Bone marrow aspirate smear. Brightfield microscopy, 40× oil immersion — 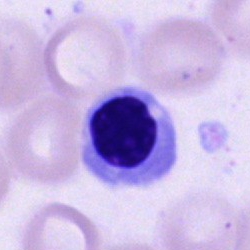
Q: What is the morphological classification of this cell?
A: Erythroblast.